Cropped around one cell. Bone marrow smear.
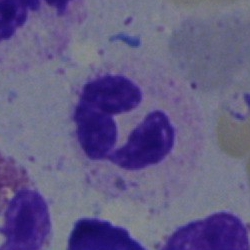
Classification — segmented neutrophil.